Bone marrow aspirate smear. Single-cell crop
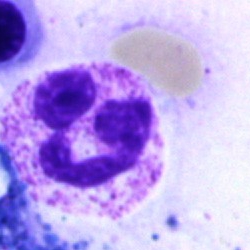
Morphological class: segmented neutrophil.